Bone marrow aspirate smear · cropped around one cell.
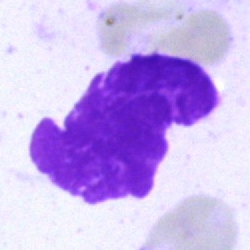

Specimen: bone marrow smear.
Morphological class: artifact.